Bone marrow aspirate smear — 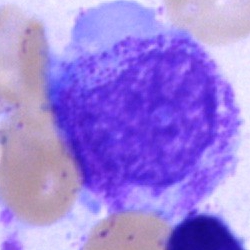

Showing a progranulocyte.